Bone marrow smear · 40× oil immersion:
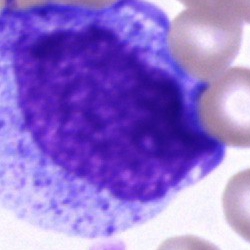
The classification is promyelocyte.